40× oil immersion; bone marrow aspirate smear; 250×250: 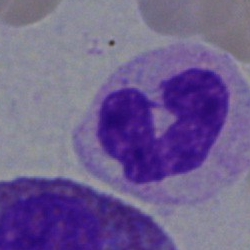
Cell type = segmented neutrophil.